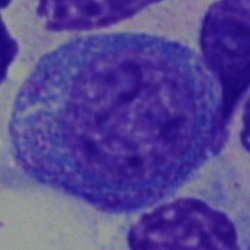 Q: Identify the cell.
A: Promyelocyte.